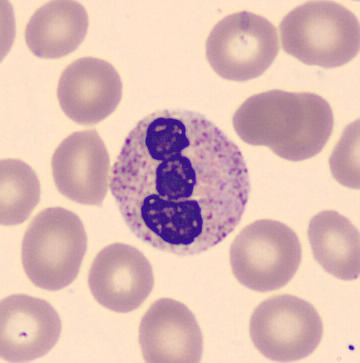 Image: CellaVision DM96. MGG stain. Peripheral blood film.

The morphological class is polymorphonuclear neutrophil.